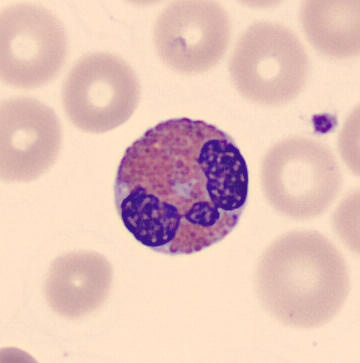Peripheral blood smear.
Eosinophilic granulocyte.